Peripheral blood smear:
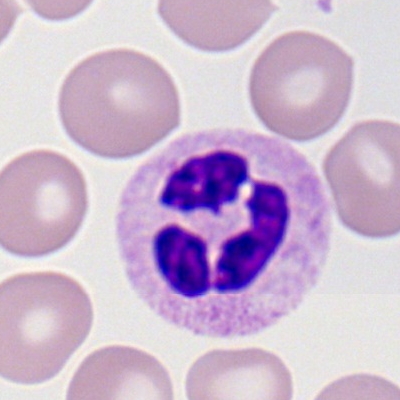
Morphological class: segmented neutrophil.